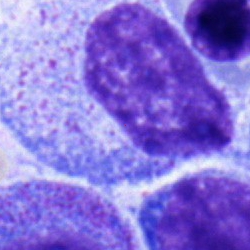A myelocyte on a bone marrow smear.